Bone marrow aspirate smear: 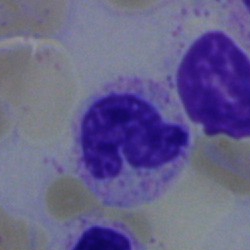 Morphology consistent with a stab cell.